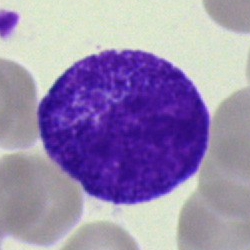 Q: What cell is this?
A: It is a progranulocyte.